Peripheral blood film — 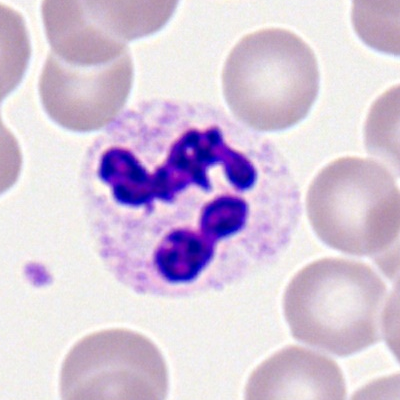 A segmented neutrophil.